Bone marrow aspirate smear.
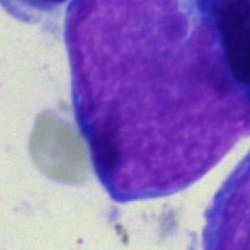 Morphological class: blast.